Bone marrow aspirate smear:
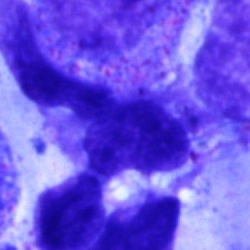 {"cell_type": "artefact"}